Bone marrow aspirate smear
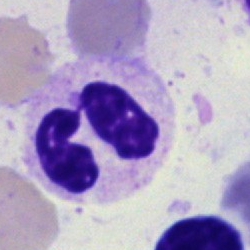 The cell shown is a polymorphonuclear neutrophil.